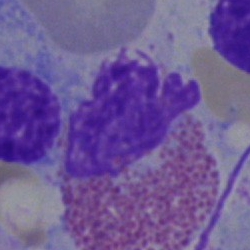 An eosinophilic granulocyte.